Bone marrow aspirate smear. 40× oil immersion — 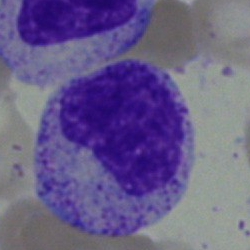

Classification: myelocyte.